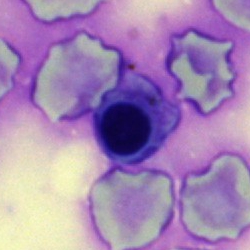 Specimen: bone marrow smear.
Cell type: nucleated red blood cell.
Lineage: erythroid.